Bone marrow smear: 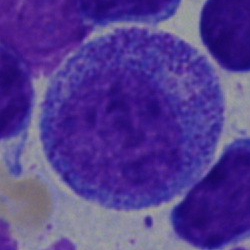
Q: What is shown here?
A: It is a promyelocyte.